Peripheral blood smear: 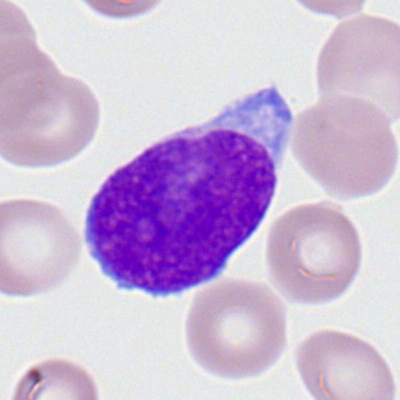 Cell type = myeloblast.